Bone marrow smear; MGG-stained — 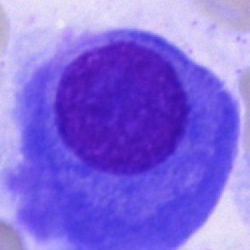 Specimen: bone marrow smear.
Cell: plasma cell.
Lineage: lymphoid.